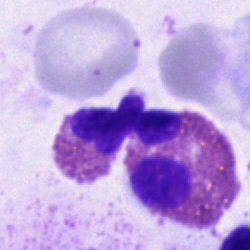 Single-cell crop from a bone marrow smear: eosinophil.